Bone marrow aspirate smear. 40× oil immersion:
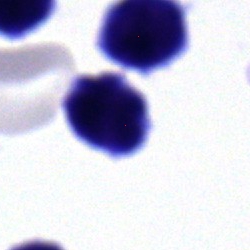{"cell_type": "lymphocyte"}